Bone marrow smear.
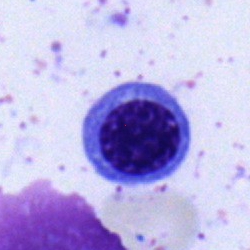

Specimen: bone marrow smear.
Classification: erythroblast.